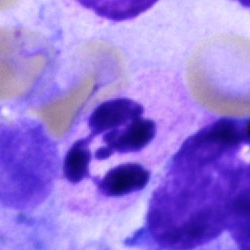

Q: What is shown here?
A: It is a neutrophil (segmented).